Bone marrow aspirate smear; 250 by 250 pixels; MGG-stained: 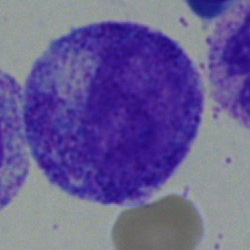

Cell at the center identified as a progranulocyte.